Brightfield microscopy, 40× oil immersion. Bone marrow smear. MGG-stained
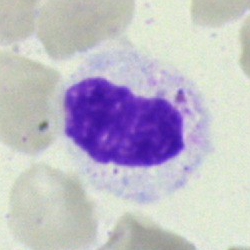 Morphology — metamyelocyte.